Bone marrow aspirate smear: 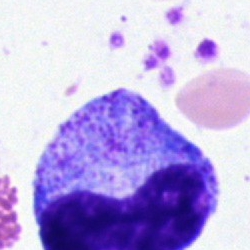

Morphological class = metamyelocyte.